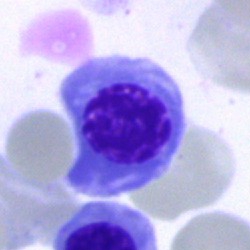 This is a normoblast.